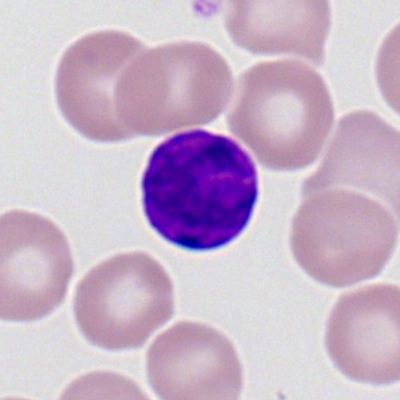
Morphological class — typical lymphocyte.